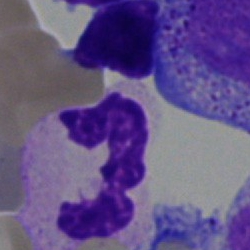Morphological class: polymorphonuclear neutrophil.